Bone marrow aspirate smear — 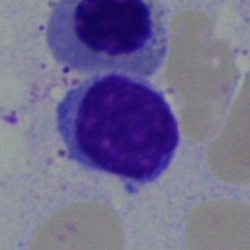

Specimen: bone marrow aspirate smear.
Morphological class: lymphocyte.
Lineage: lymphoid.